Brightfield, 40× oil-immersion objective; bone marrow aspirate smear.
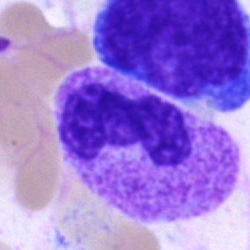Q: Identify the cell.
A: This is a polymorphonuclear neutrophil.